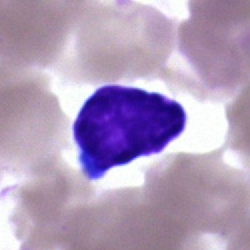
Q: What type of cell is this?
A: It is a lymphocyte.